Bone marrow smear.
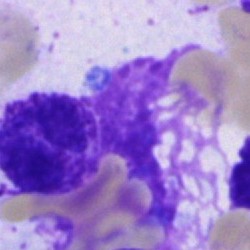Morphological class — artefact.